Bone marrow smear — 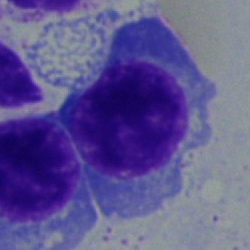 Specimen: bone marrow smear.
Morphological class: normoblast.